Cell of interest centered in the field. Bone marrow aspirate smear. 250 by 250 pixels:
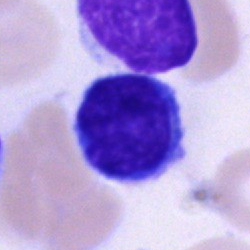
Morphology — lymphocyte.